Bone marrow aspirate smear · brightfield microscopy, 40× oil immersion:
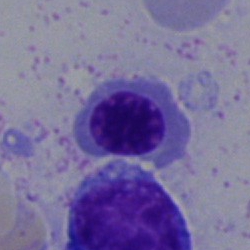Showing an erythroblast.